Bone marrow smear
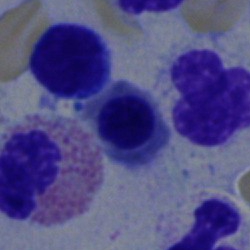Morphology — erythroblast.